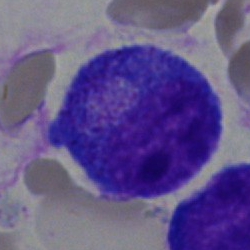 Bone marrow smear showing a progranulocyte.